Bone marrow aspirate smear. 250 by 250 pixels
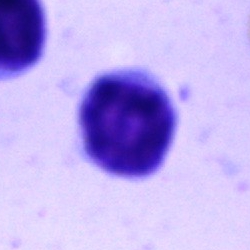
Cell = lymphocyte.